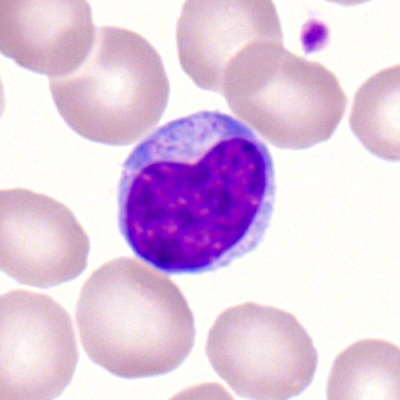
Specimen: peripheral blood film.
Classification: typical lymphocyte.
Lineage: lymphoid.